Bone marrow smear; cell of interest centered in the field
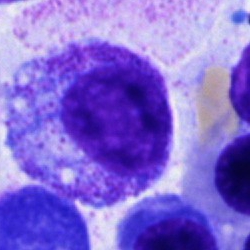Morphological class: segmented neutrophil.